Cell of interest centered in the field; 250×250; bone marrow aspirate smear: 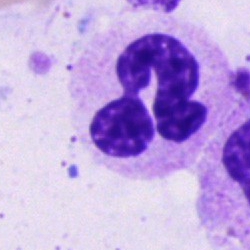Specimen: bone marrow smear.
Morphological class: neutrophil (segmented).
Lineage: myeloid.